Bone marrow aspirate smear
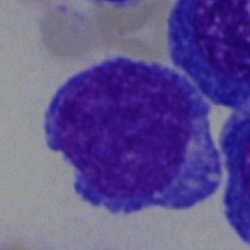

Showing a blast cell.